Bone marrow aspirate smear. 40× oil immersion: 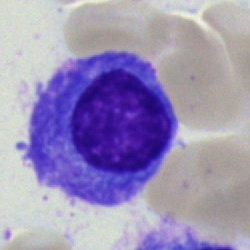
Showing a plasma cell.